360×363; CellaVision DM96 digital cell image; peripheral blood smear.
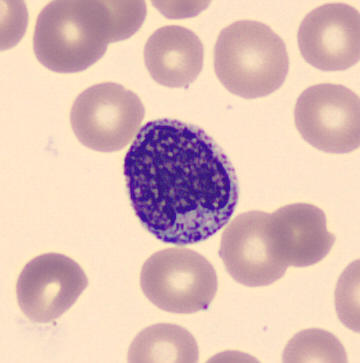{"cell_type": "metamyelocyte"}